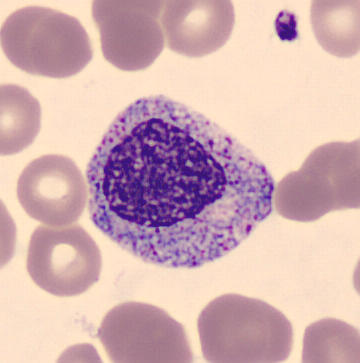 Peripheral blood smear.

Morphology consistent with a myelocyte.